Bone marrow aspirate smear: 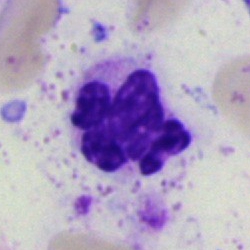 Cell type: neutrophil (segmented).